Peripheral blood film
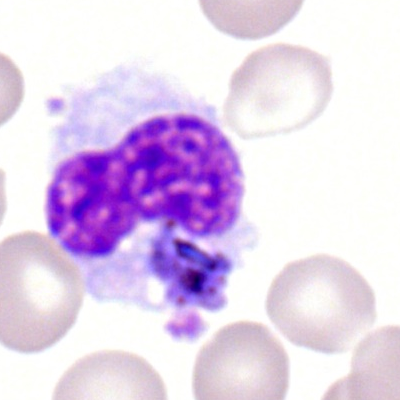 Cell at the center identified as a monocyte.